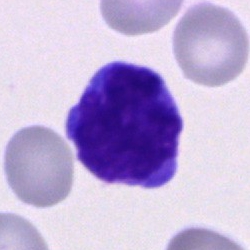 Cell type: blast cell.